Bone marrow smear:
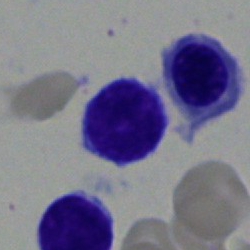 Cell = lymphocyte.